Brightfield, 40× oil-immersion objective. Bone marrow smear. 250×250:
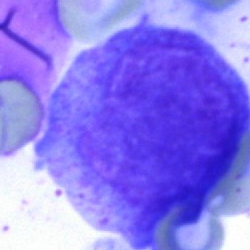The cell shown is a progranulocyte.